Cell of interest centered in the field. Bone marrow smear. Pappenheim-stained: 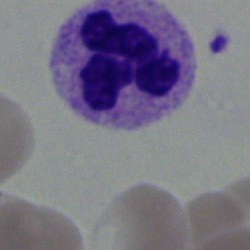

Cell at the center identified as a neutrophil (segmented).